250 by 250 pixels · bone marrow aspirate smear
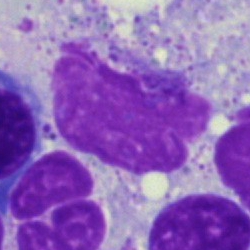

This is an artefact.